Bone marrow smear.
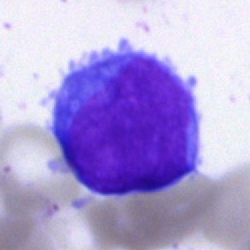 Blast.